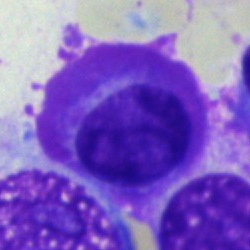
Q: What is shown here?
A: A plasma cell.